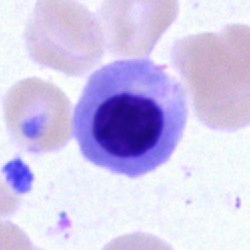Bone marrow smear showing an erythroblast.